Bone marrow aspirate smear · 250×250 px.
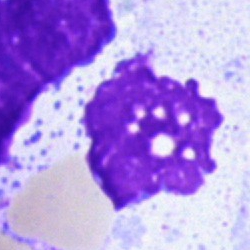

Cell — artefact.